Field centered on one cell · bone marrow smear.
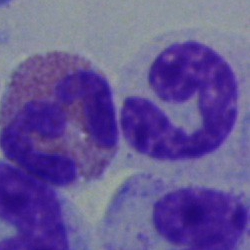Morphology consistent with a polymorphonuclear neutrophil.